Bone marrow aspirate smear.
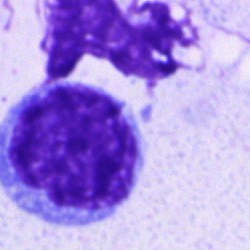
Q: Identify the cell.
A: Blast.